Bone marrow aspirate smear · May-Grünwald-Giemsa/Pappenheim stain.
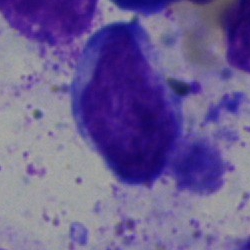Cell at the center identified as a lymphocyte.